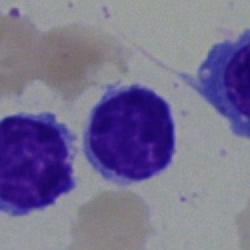This is a lymphocyte.